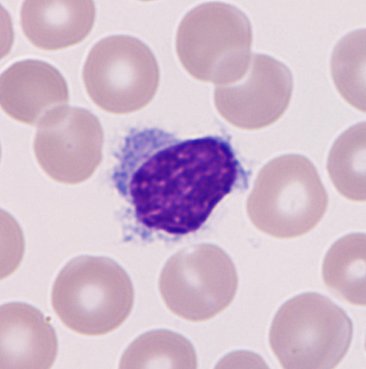

366 by 369 pixels. May-Grünwald-Giemsa-stained. Peripheral blood film.

Morphological class: lymphocyte.